Pappenheim-stained · brightfield microscopy, 40× oil immersion · bone marrow aspirate smear: 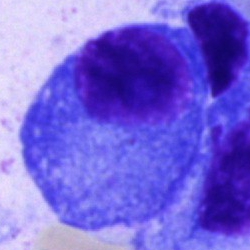
Specimen: bone marrow aspirate smear.
Cell: plasma cell.
Lineage: lymphoid.